Bone marrow aspirate smear — 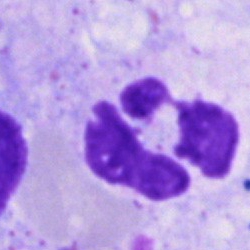
Morphological class = neutrophil (segmented).